Bone marrow smear; 40× oil immersion; 250 by 250 pixels
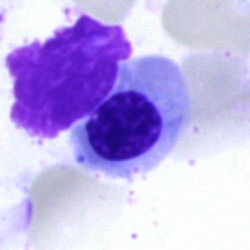{"cell_type": "nucleated red blood cell"}